MGG-stained. Bone marrow smear:
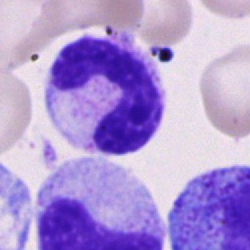

Impression — band neutrophil.